Bone marrow aspirate smear.
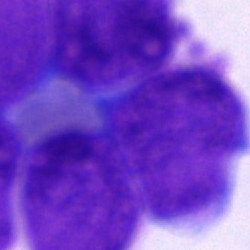 The morphological class is artifact.